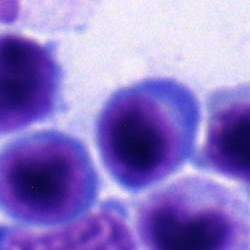

The morphological class is lymphocyte.